250×250 · bone marrow aspirate smear · brightfield microscopy, 40× oil immersion: 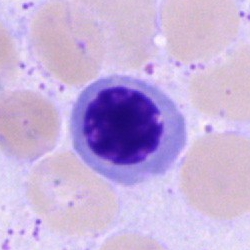 Impression → nucleated red cell.